Brightfield microscopy, 40× oil immersion · bone marrow aspirate smear
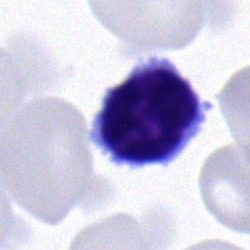

Impression → lymphocyte.